Bone marrow aspirate smear; field centered on one cell:
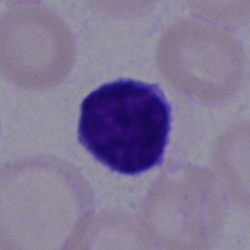

Lymphocyte.